Bone marrow smear
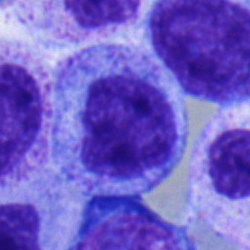

Impression — myelocyte.